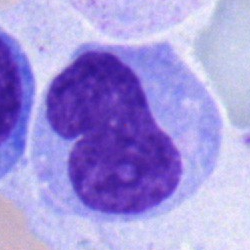

Classification = monocyte.